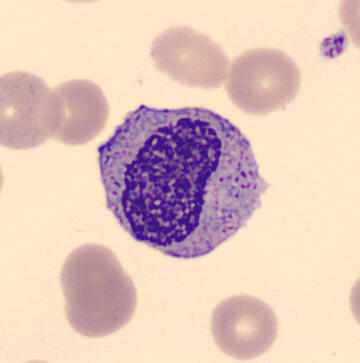
This is a myelocyte.